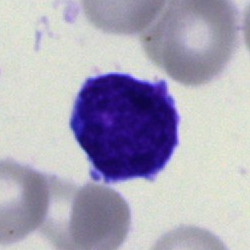 Q: What is shown here?
A: Blast.